Bone marrow smear
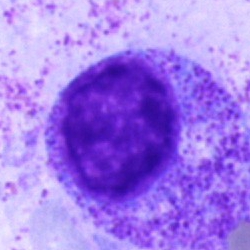{"cell_type": "promyelocyte", "lineage": "myeloid"}